Bone marrow smear:
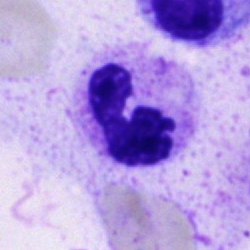 The morphological class is segmented neutrophil.